Bone marrow smear: 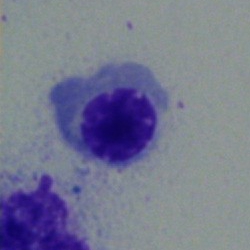 This is a nucleated red cell.